Peripheral blood smear; Romanowsky-type stain; field centered on one cell
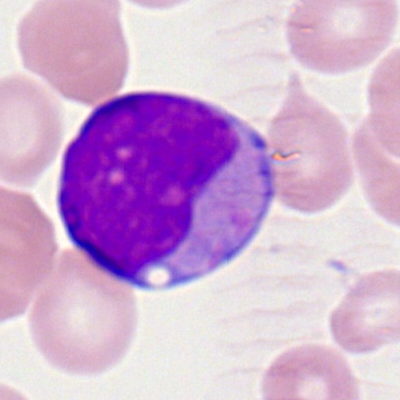

A myeloblast.